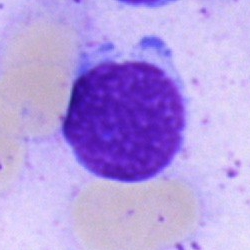
Cell = lymphocyte.